May-Grünwald-Giemsa/Pappenheim stain · bone marrow aspirate smear:
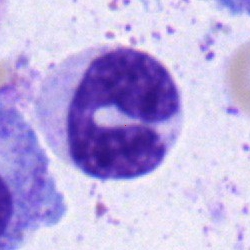 Showing a polymorphonuclear neutrophil.